MGG-stained; bone marrow smear — 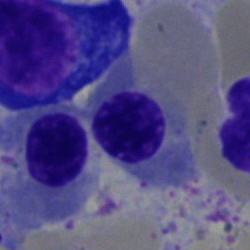

Erythroblast.